Bone marrow aspirate smear; Pappenheim-stained; 250×250 — 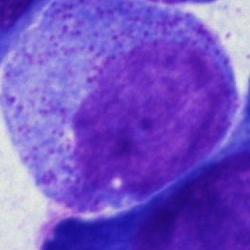

The cell is promyelocyte.